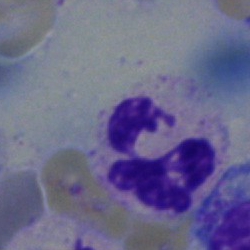The cell shown is a polymorphonuclear neutrophil.